MGG-stained; cropped around one cell; bone marrow smear
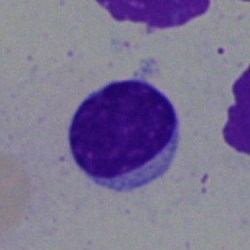Q: Identify the cell.
A: A lymphocyte.